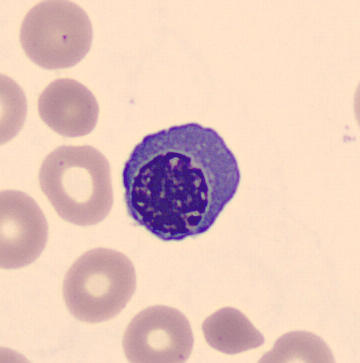 Peripheral blood smear · cell of interest centered in the field · May-Grünwald-Giemsa-stained.
This is a normoblast.